Bone marrow smear
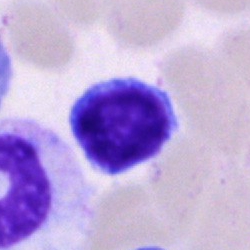

Impression → lymphocyte.